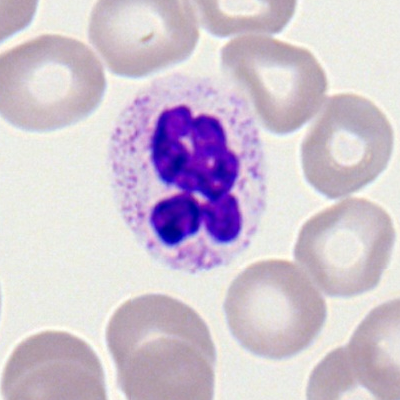
Cell — segmented neutrophil.